Bone marrow aspirate smear.
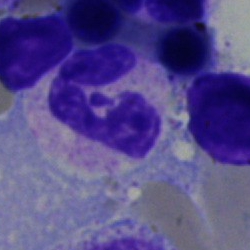Cell type — segmented neutrophil.